Bone marrow aspirate smear. 40× oil immersion
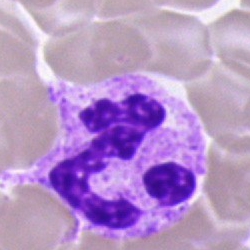
Polymorphonuclear neutrophil.